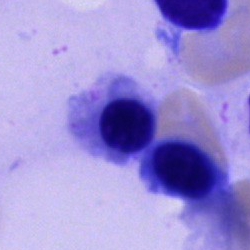 The cell is nucleated red blood cell.